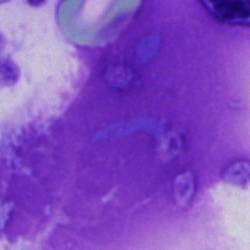

Morphology consistent with an artifact.